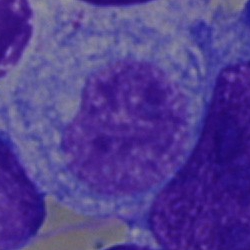A promyelocyte on a bone marrow smear.